40× oil immersion · bone marrow aspirate smear · 250 by 250 pixels:
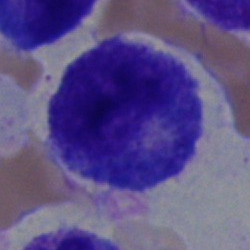 Cell = progranulocyte.